Bone marrow aspirate smear; brightfield microscopy, 40× oil immersion
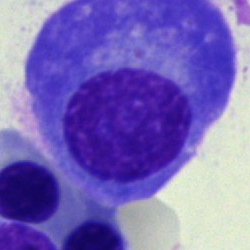

Q: Identify the cell.
A: A plasmacyte.